Bone marrow smear. May-Grünwald-Giemsa/Pappenheim stain
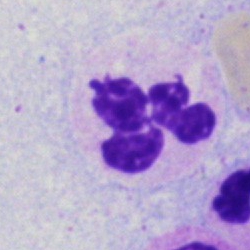 {"cell_type": "polymorphonuclear neutrophil", "lineage": "myeloid"}